Bone marrow aspirate smear
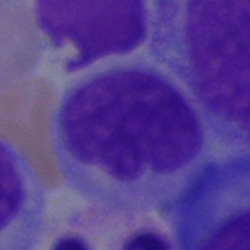
Morphology consistent with an artifact.